Pappenheim-stained · 40× objective, oil immersion · bone marrow smear: 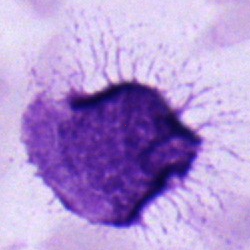Q: What cell is this?
A: This is a lymphocyte.